100× oil immersion · peripheral blood film · cell of interest centered in the field:
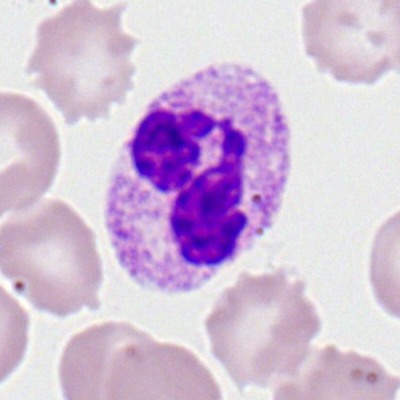

Q: Which cell type is shown here?
A: This is a neutrophil (segmented).